Image size 250×250 · 40× oil immersion · bone marrow smear: 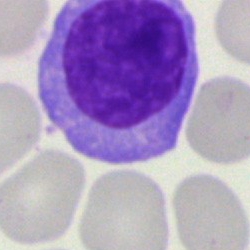 Classification — lymphocyte.